Bone marrow aspirate smear:
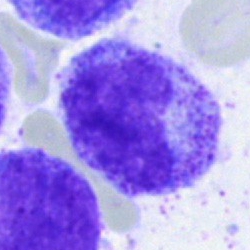 {"cell_type": "metamyelocyte", "lineage": "myeloid"}